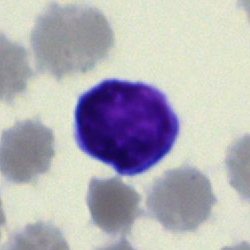 A lymphocyte.